Bone marrow aspirate smear:
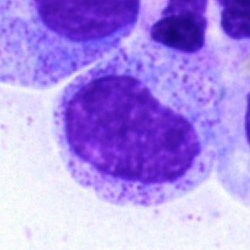
Impression — metamyelocyte.